Bone marrow smear.
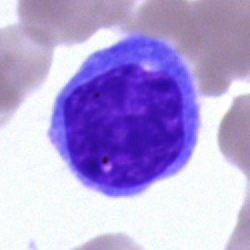Morphological class — blast.